Bone marrow smear · 250×250 px · May-Grünwald-Giemsa stain.
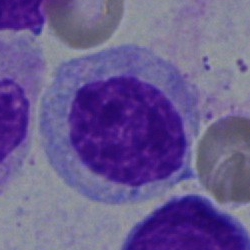

Showing a myelocyte.